Bone marrow smear · May-Grünwald-Giemsa stain: 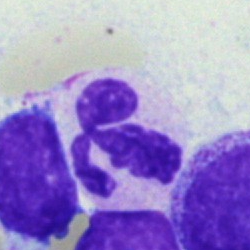
Morphology — segmented neutrophil.